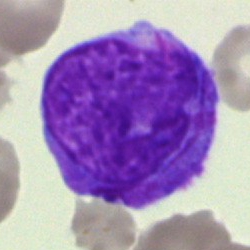 Q: What cell is this?
A: This is a blast cell.